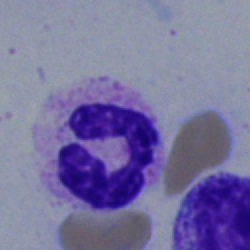Bone marrow aspirate smear, cell at the center — segmented neutrophil.